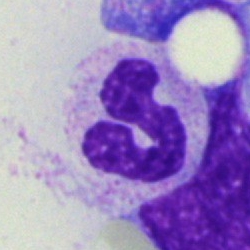
Specimen: bone marrow smear.
Morphological class: segmented neutrophil.
Lineage: myeloid.